Bone marrow smear: 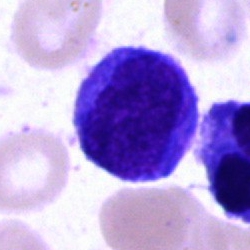Blast.